Bone marrow smear — 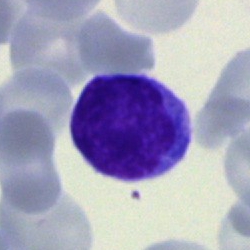
Cell = lymphocyte.